Bone marrow aspirate smear — 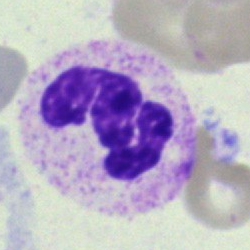
Morphology → polymorphonuclear neutrophil.